Bone marrow smear; 250×250 px: 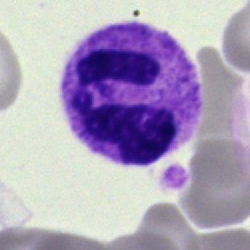

{"cell_type": "neutrophil (segmented)"}